Bone marrow aspirate smear.
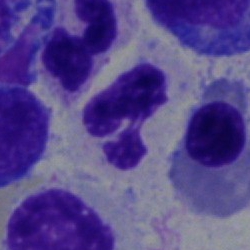

Showing a polymorphonuclear neutrophil.